Cell of interest centered in the field. Brightfield microscopy, 40× oil immersion. Bone marrow smear
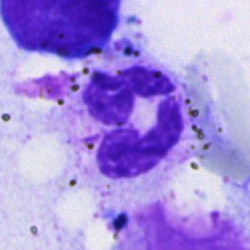
Morphological class = neutrophil (segmented).